Bone marrow smear: 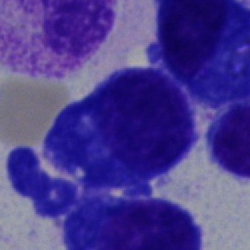 Cell type = plasma cell.